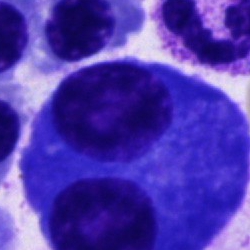
Classification — plasma cell.